Bone marrow smear. Cropped around one cell. Brightfield, 40× oil-immersion objective — 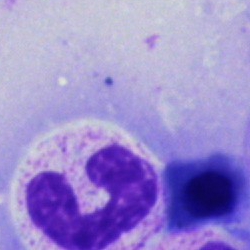 Q: What is shown here?
A: It is a band neutrophil.